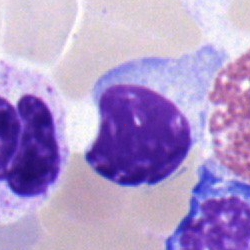Specimen: bone marrow aspirate smear.
Morphological class: nucleated red cell.
Lineage: erythroid.